Brightfield, 40× oil-immersion objective. Bone marrow smear. 250×250.
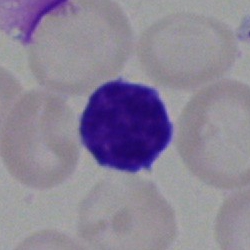

Morphology → lymphocyte.